Bone marrow aspirate smear — 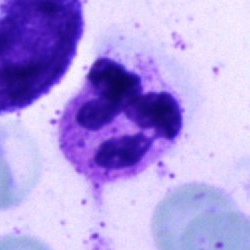{"cell_type": "polymorphonuclear neutrophil"}